Bone marrow smear.
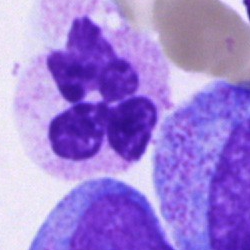
The morphological class is polymorphonuclear neutrophil.